Bone marrow smear. Image size 250×250
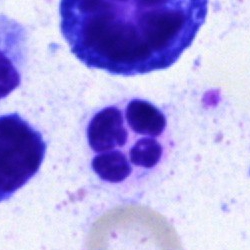 Q: What cell is this?
A: Segmented neutrophil.